MGG-stained · bone marrow aspirate smear: 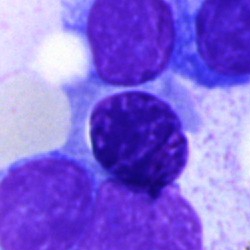 Nucleated red cell.